Bone marrow smear · Pappenheim-stained
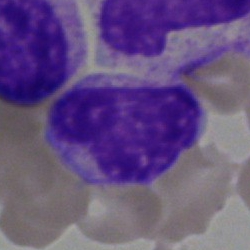 Artifact.